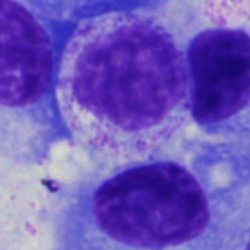 {"cell_type": "myelocyte"}